Bone marrow aspirate smear. Brightfield, 40× oil-immersion objective. Single-cell crop.
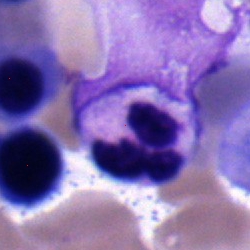A polymorphonuclear neutrophil.